Bone marrow aspirate smear:
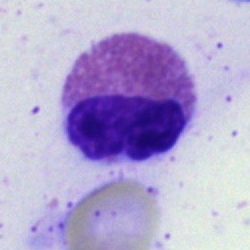 Cell at the center identified as an eosinophil.